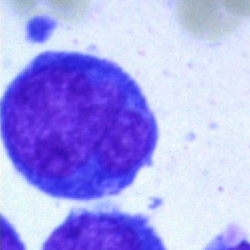Morphology consistent with a blast cell.